May-Grünwald-Giemsa stain. Bone marrow smear
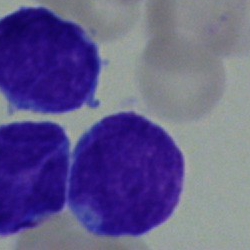 Q: What is shown here?
A: It is a blast.